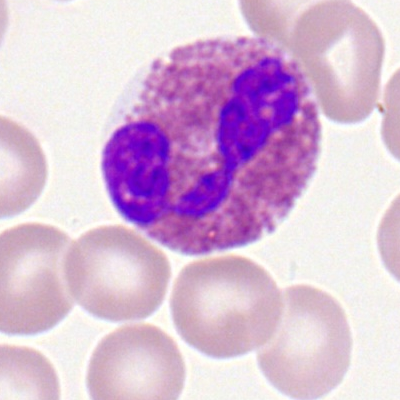

This is an eosinophil.